Brightfield, 40× oil-immersion objective · field centered on one cell · bone marrow aspirate smear.
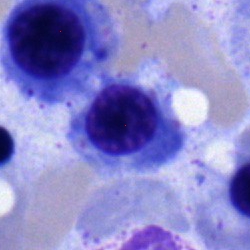 Specimen: bone marrow smear.
Cell: normoblast.